250 by 250 pixels · bone marrow smear:
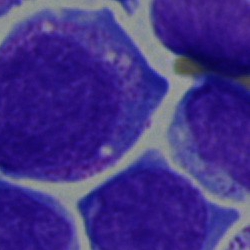Specimen: bone marrow smear.
Cell type: progranulocyte.
Lineage: myeloid.